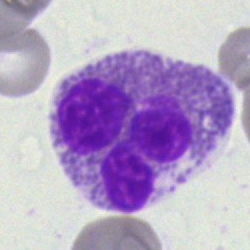

Showing an eosinophilic granulocyte.